Bone marrow smear
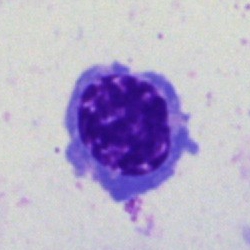Specimen: bone marrow aspirate smear.
Classification: normoblast.